Bone marrow smear · brightfield, 40× oil-immersion objective: 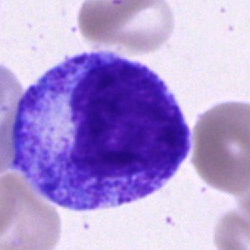 Classification = progranulocyte.